Bone marrow aspirate smear. Brightfield microscopy, 40× oil immersion:
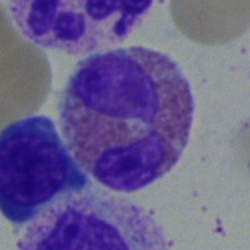

Specimen: bone marrow aspirate smear.
Cell type: eosinophil.